Image size 250×250; bone marrow aspirate smear: 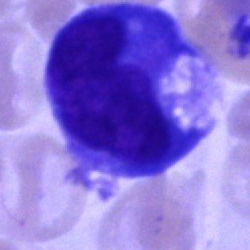
{"cell_type": "blast cell"}